250 by 250 pixels; bone marrow aspirate smear.
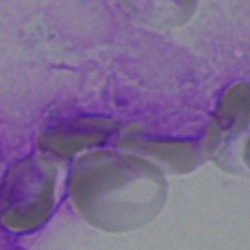 Q: What is shown here?
A: An artifact.